Bone marrow aspirate smear · 250 by 250 pixels: 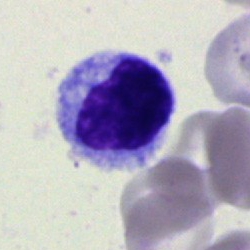

Q: What type of cell is this?
A: An erythroblast.